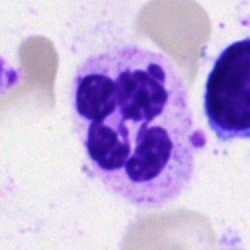
Classification = segmented neutrophil.